Cell of interest centered in the field · bone marrow smear · brightfield, 40× oil-immersion objective — 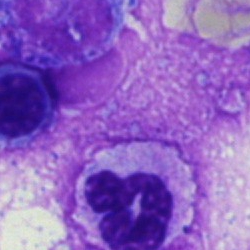
This is a segmented neutrophil.